Bone marrow smear: 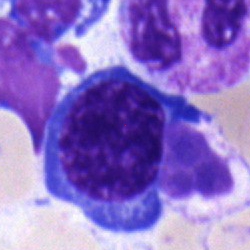

Q: What is the morphological classification of this cell?
A: This is a nucleated red cell.